Peripheral blood smear:
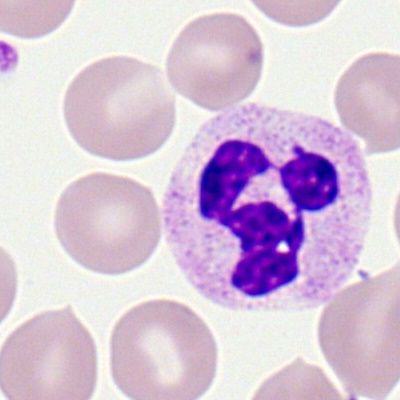Specimen: peripheral blood smear.
Cell type: polymorphonuclear neutrophil.